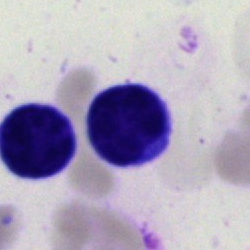
Bone marrow smear showing a lymphocyte.